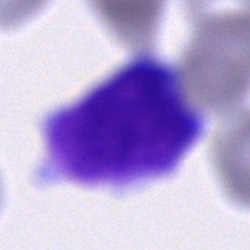Classification = unidentifiable cell.